Bone marrow smear · 250×250: 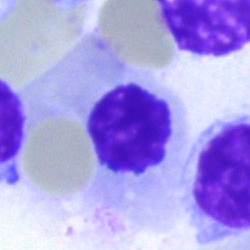Morphology consistent with a nucleated red blood cell.